Bone marrow aspirate smear: 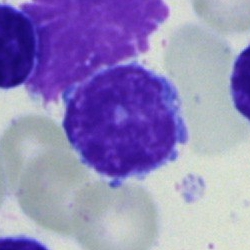

Impression — lymphocyte.